Bone marrow smear — 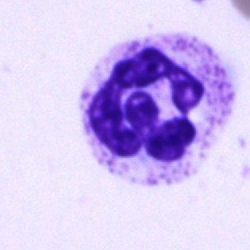 Impression → polymorphonuclear neutrophil.